Bone marrow aspirate smear: 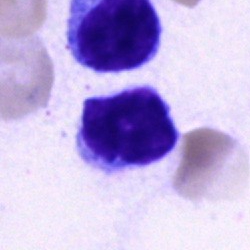

Cell at the center identified as a lymphocyte.